Bone marrow aspirate smear
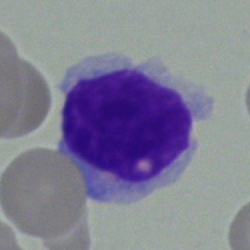Q: What is the morphological classification of this cell?
A: It is a lymphocyte.